Bone marrow smear
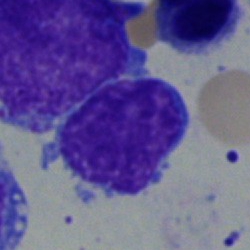
Cell type — lymphocyte.